Brightfield, 40× oil-immersion objective. Bone marrow aspirate smear — 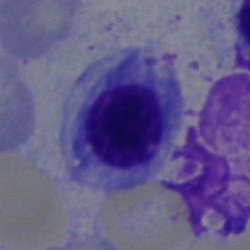

The cell is nucleated red cell.